Bone marrow smear — 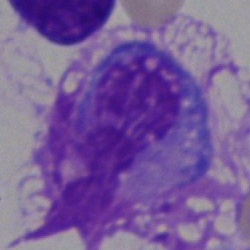{"cell_type": "artefact"}